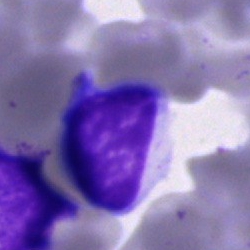

Morphological class: lymphocyte.